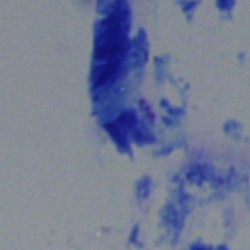The cell shown is an artefact.